250 by 250 pixels. Bone marrow smear. Brightfield, 40× oil-immersion objective:
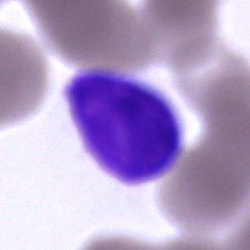

Specimen: bone marrow smear.
Classification: lymphocyte.
Lineage: lymphoid.